Bone marrow smear: 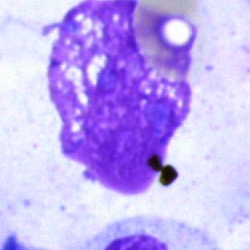
Cell type — artifact.